Bone marrow aspirate smear
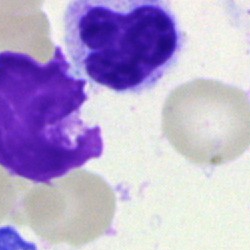 Specimen: bone marrow smear.
Cell: band-form neutrophil.
Lineage: myeloid.